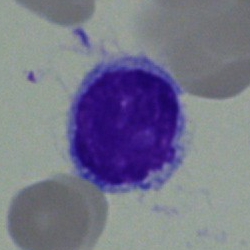 The morphological class is lymphocyte.